Bone marrow aspirate smear; MGG-stained; single-cell crop — 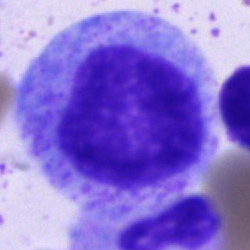
The cell type is progranulocyte.